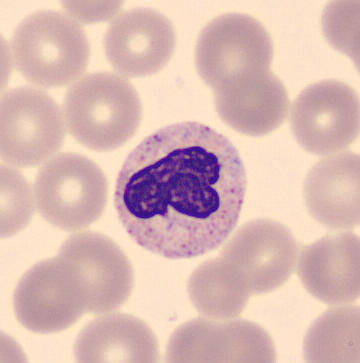

Showing a band-form neutrophil. Peripheral blood smear; automated cell imaging (CellaVision DM96).